Field centered on one cell. Bone marrow aspirate smear: 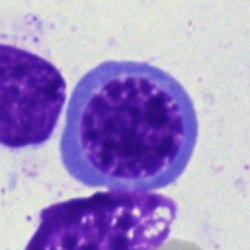
The cell shown is a normoblast.